Peripheral blood smear — 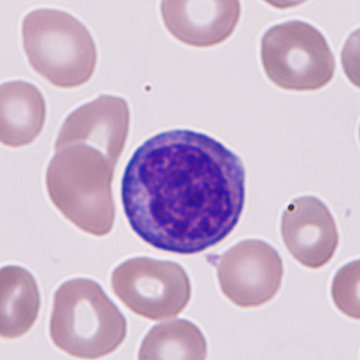 Q: What type of cell is this?
A: It is an immature granulocyte.